Peripheral blood film: 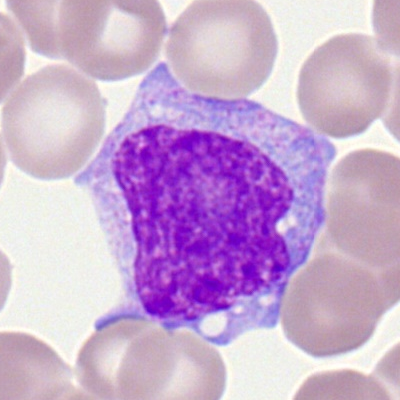 Impression — monocyte.